Bone marrow aspirate smear — 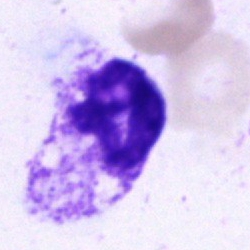

Showing a polymorphonuclear neutrophil.